Bone marrow aspirate smear:
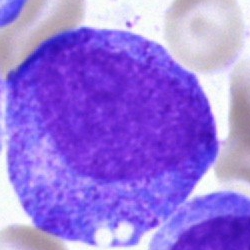

Q: What is shown here?
A: This is a promyelocyte.